Peripheral blood smear — 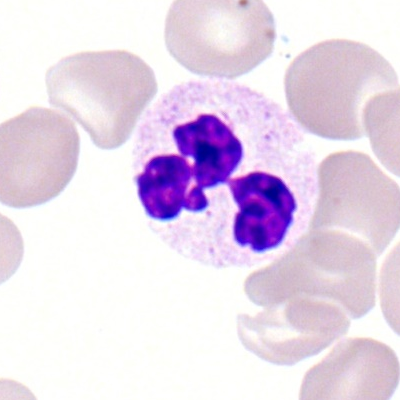
Specimen: peripheral blood film.
Morphological class: segmented neutrophil.